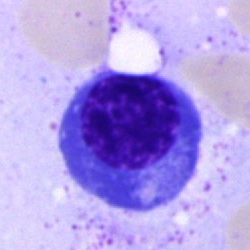 Q: What is the morphological classification of this cell?
A: It is an erythroblast.